Bone marrow aspirate smear.
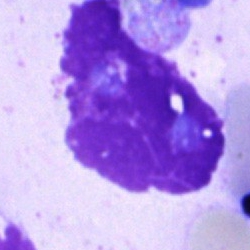

Impression — artefact.